Bone marrow smear: 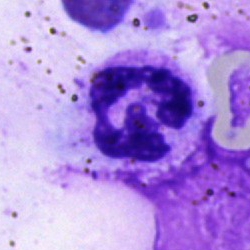The cell type is segmented neutrophil.